40× oil immersion · bone marrow aspirate smear — 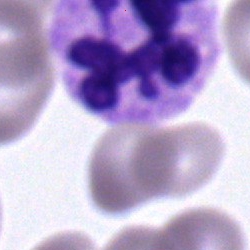Showing a neutrophil (segmented).